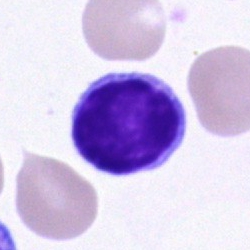 Classification — lymphocyte.